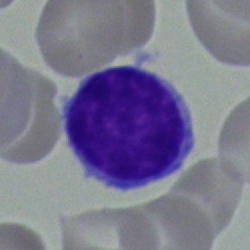
Specimen: bone marrow aspirate smear.
Classification: lymphocyte.